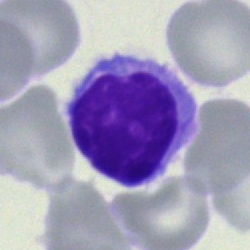Cell: lymphocyte.